Bone marrow aspirate smear; 250×250 px — 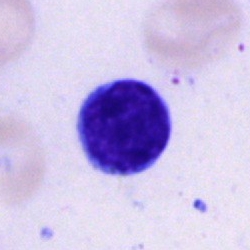

Q: Which cell type is shown here?
A: A lymphocyte.